Field centered on one cell. Bone marrow aspirate smear: 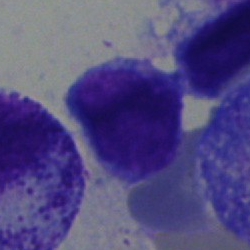
{"cell_type": "blast cell"}